Field centered on one cell · bone marrow aspirate smear:
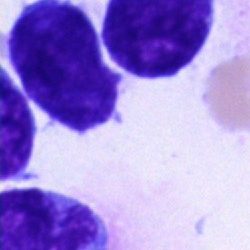

The cell is blast cell.